Bone marrow aspirate smear
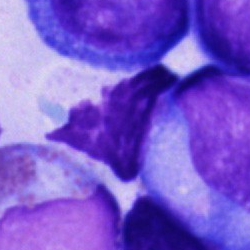 {"cell_type": "unidentifiable cell"}